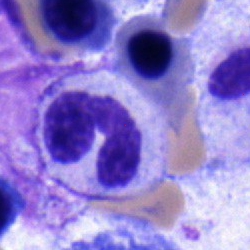

Showing a segmented neutrophil.